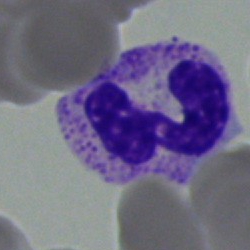

Q: What is the morphological classification of this cell?
A: This is a stab cell.